Bone marrow smear · 40× objective, oil immersion · May-Grünwald-Giemsa stain — 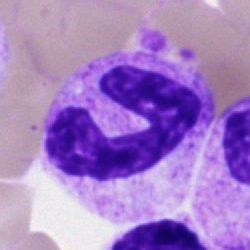 The morphological class is neutrophil (band).